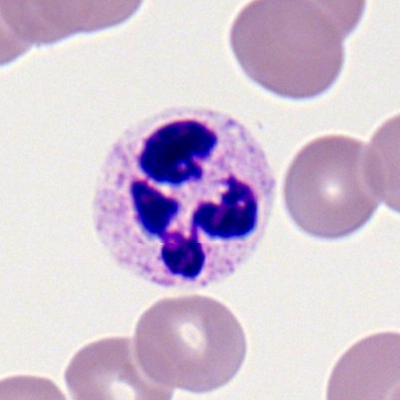 Classification = polymorphonuclear neutrophil.